Image size 250×250; bone marrow smear; brightfield microscopy, 40× oil immersion:
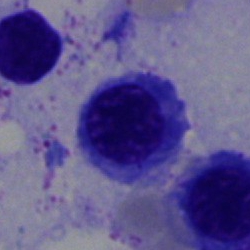
The morphological class is nucleated red blood cell.